Brightfield, 40× oil-immersion objective; single-cell crop; bone marrow aspirate smear.
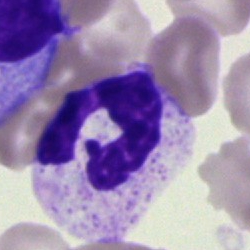

The cell is polymorphonuclear neutrophil.